Bone marrow aspirate smear.
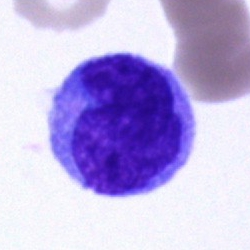This is a blast.